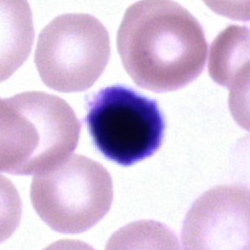
Morphology consistent with an unidentifiable cell.